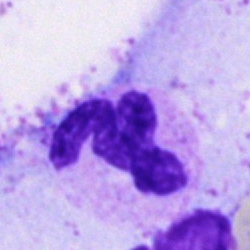 The morphological class is segmented neutrophil.